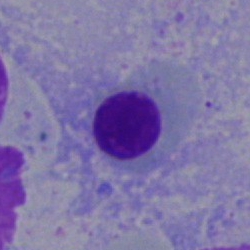{"cell_type": "normoblast", "lineage": "erythroid"}